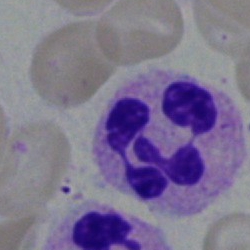 Impression → neutrophil (segmented).